Bone marrow smear — 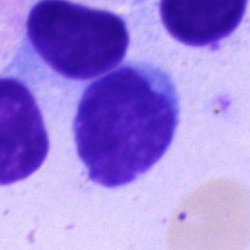 Morphology — lymphocyte.